Bone marrow aspirate smear.
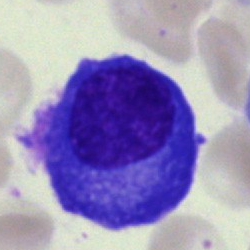
Morphology consistent with a plasma cell.